Bone marrow aspirate smear. 250×250 px: 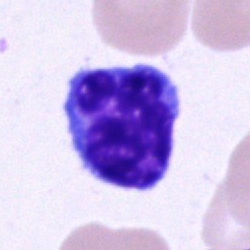 Cell = lymphocyte.